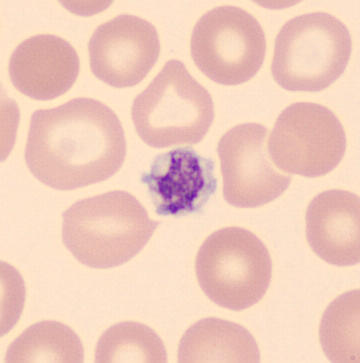 Morphology → thrombocyte.